Bone marrow aspirate smear: 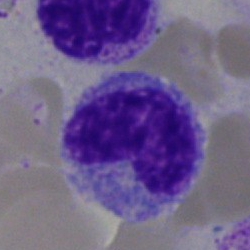 Q: What is the morphological classification of this cell?
A: This is a metamyelocyte.